Bone marrow smear.
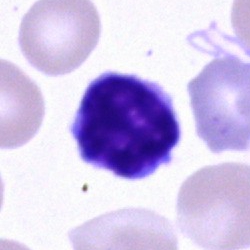Morphology consistent with a lymphocyte.